Pappenheim-stained. Bone marrow aspirate smear
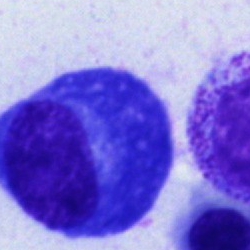
The cell shown is a plasmacyte.